Bone marrow aspirate smear — 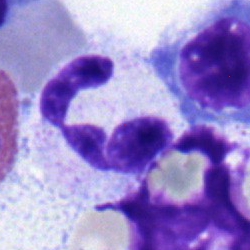Morphology consistent with a segmented neutrophil.